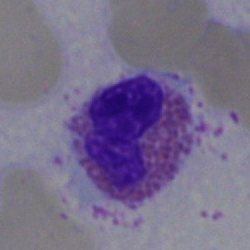 Q: What is the morphological classification of this cell?
A: It is an eosinophil.